Bone marrow aspirate smear. 250 by 250 pixels. 40× oil immersion.
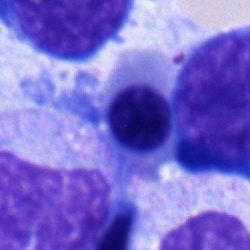 Q: What cell is this?
A: A normoblast.